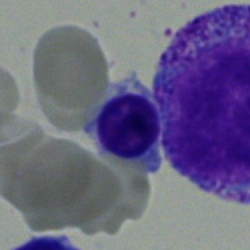

Classification — erythroblast.